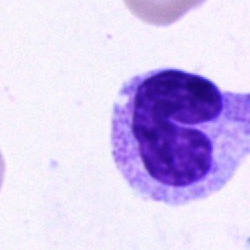 Bone marrow smear showing a neutrophil (segmented).